Peripheral blood smear
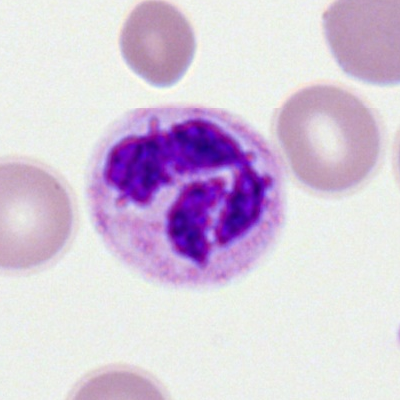
Morphology consistent with a segmented neutrophil.